250×250 · bone marrow aspirate smear · cell of interest centered in the field — 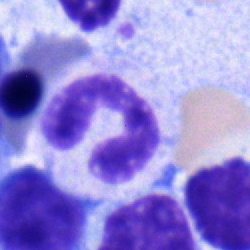
Q: What is the morphological classification of this cell?
A: Stab cell.